Bone marrow smear.
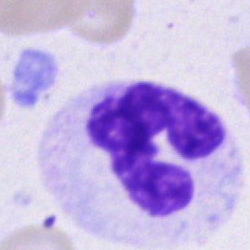

Q: Identify the cell.
A: A neutrophil (segmented).